Peripheral blood film. 400 by 400 pixels: 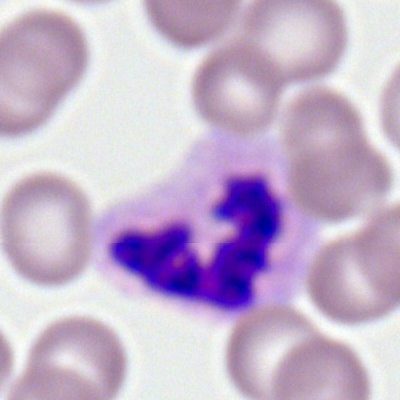
Q: Which cell type is shown here?
A: A neutrophil (segmented).